Peripheral blood smear — 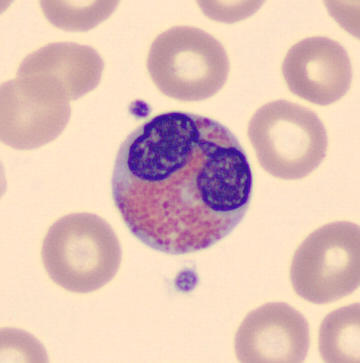

Classification = eosinophil.